Bone marrow smear — 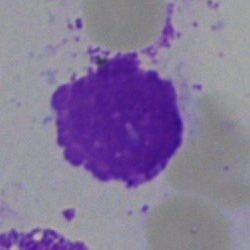

The cell shown is an artefact.